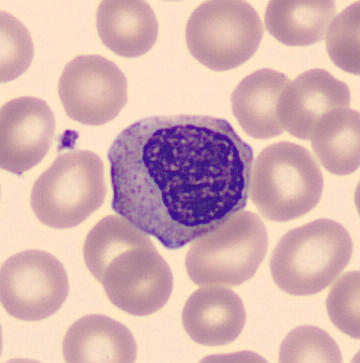
Image: Peripheral blood film.
The cell shown is a myelocyte.